Bone marrow smear — 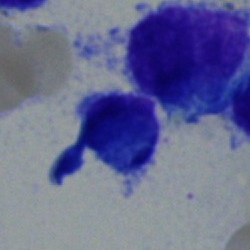
Q: What cell is this?
A: A lymphocyte.